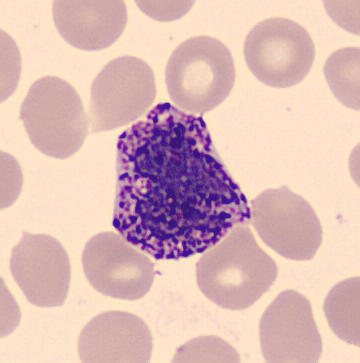
Acquisition: Peripheral blood smear.
Morphology — basophilic granulocyte.